Bone marrow aspirate smear:
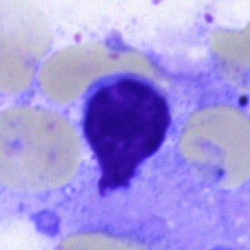

A lymphocyte.